Bone marrow aspirate smear — 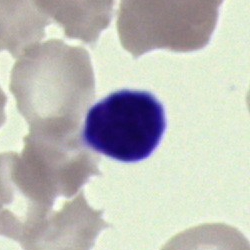The cell type is unidentifiable cell.